Bone marrow aspirate smear.
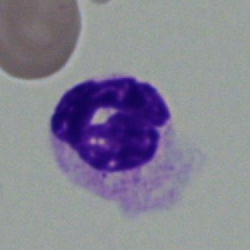 Q: What type of cell is this?
A: Neutrophil (segmented).